Bone marrow smear; single-cell crop.
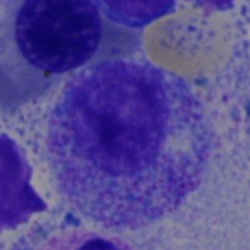 Morphology — promyelocyte.